Bone marrow aspirate smear:
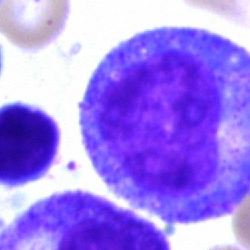

Classification: progranulocyte.